Bone marrow aspirate smear; May-Grünwald-Giemsa stain:
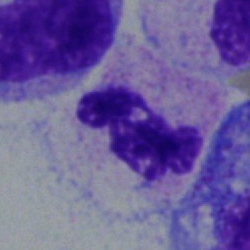

The cell type is segmented neutrophil.